Bone marrow aspirate smear. Cell of interest centered in the field.
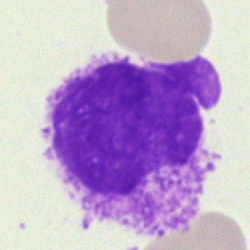
{"cell_type": "artefact"}